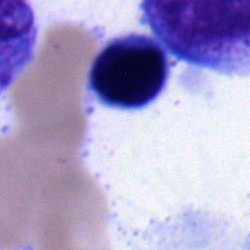{"cell_type": "lymphocyte", "lineage": "lymphoid"}